Cropped around one cell. Bone marrow smear: 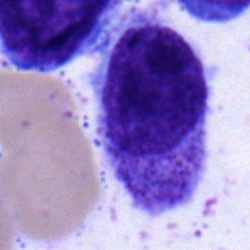 The cell type is monocyte.